Bone marrow aspirate smear.
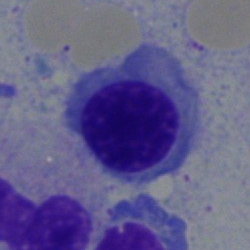 Impression → erythroblast.